MGG-stained · bone marrow smear: 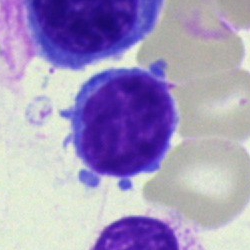 Q: What is shown here?
A: This is a lymphocyte.